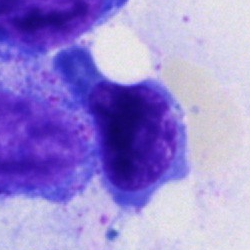

Specimen: bone marrow smear.
Classification: nucleated red cell.